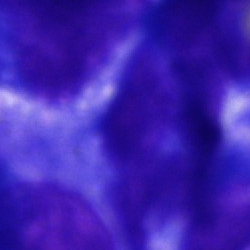Specimen: bone marrow aspirate smear.
Cell: blast.